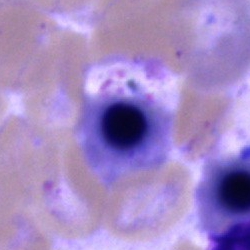
An erythroblast.